Field centered on one cell. Bone marrow smear:
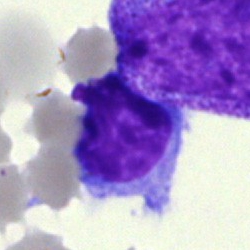
The cell shown is a lymphocyte.